Bone marrow aspirate smear — 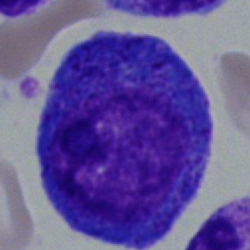This is a promyelocyte.